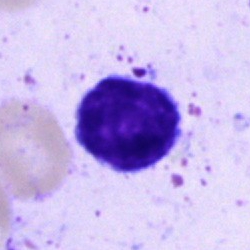
A lymphocyte on a bone marrow smear.